Image size 250×250. Bone marrow aspirate smear. Pappenheim-stained
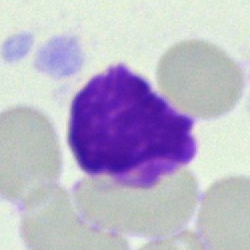

Morphology — artifact.